Bone marrow aspirate smear:
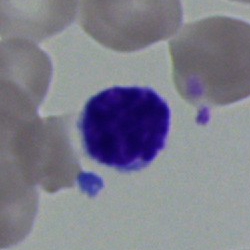

The classification is lymphocyte.